May-Grünwald-Giemsa/Pappenheim stain. Bone marrow aspirate smear. Single-cell crop.
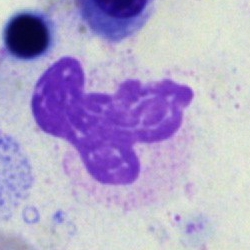
Q: What is shown here?
A: This is an artefact.